Bone marrow smear
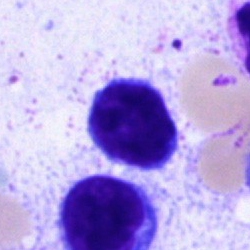The classification is lymphocyte.